Bone marrow aspirate smear: 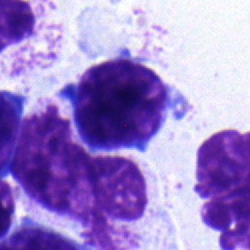 Showing a lymphocyte.